Bone marrow aspirate smear — 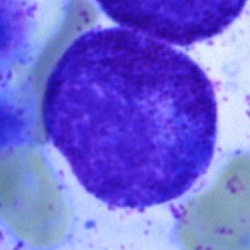 Cell at the center identified as a promyelocyte.